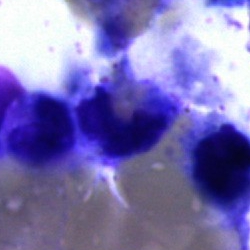Q: What is shown here?
A: It is an artifact.